Bone marrow smear. Field centered on one cell:
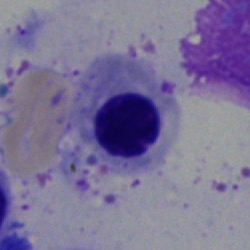 Showing an erythroblast.